MGG-stained · bone marrow smear · brightfield, 40× oil-immersion objective: 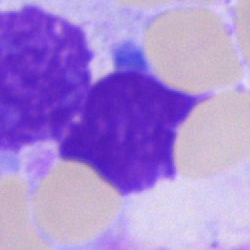
The cell is artefact.